Bone marrow aspirate smear. 250×250 px.
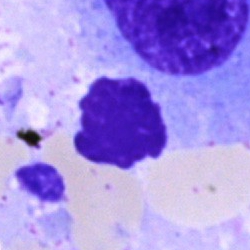
Morphology — artefact.